Bone marrow smear
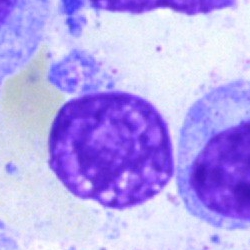
Q: What is shown here?
A: It is an artifact.